Bone marrow aspirate smear; cell of interest centered in the field: 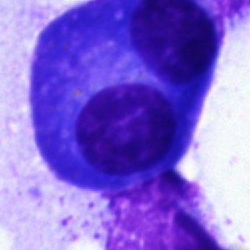Plasmacyte.